Bone marrow smear
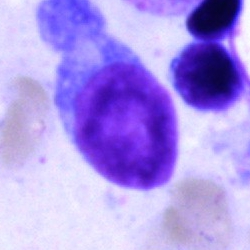

Cell at the center identified as a lymphocyte.